Bone marrow smear · 250×250 px
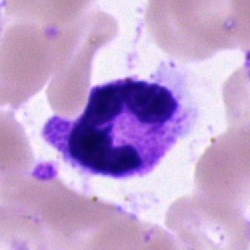
This is a segmented neutrophil.